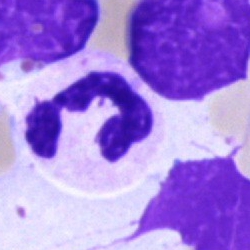Single-cell crop from a bone marrow smear: neutrophil (segmented).